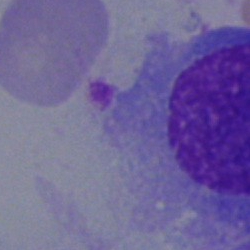 {"cell_type": "artefact"}